Peripheral blood film.
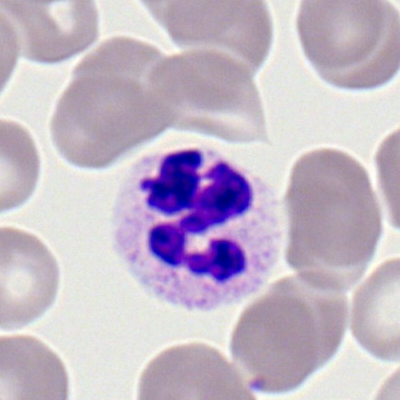
Specimen: peripheral blood smear.
Morphological class: neutrophil (segmented).
Lineage: myeloid.